Bone marrow aspirate smear.
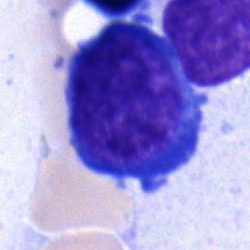
The morphological class is blast.